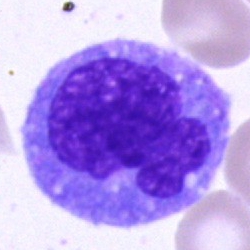
Impression — monocyte.